Bone marrow aspirate smear — 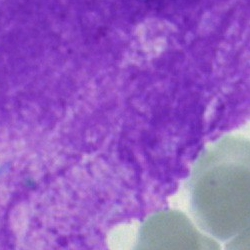
Classification — artefact.